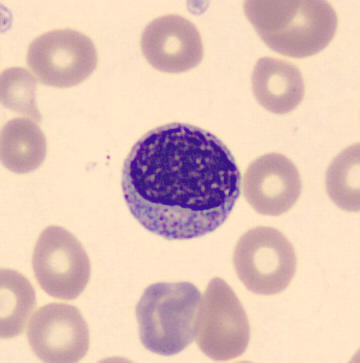
Classification: myelocyte.

360×363 px; peripheral blood film.